Bone marrow aspirate smear. 250×250:
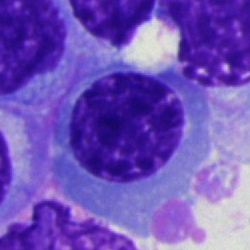
Cell at the center identified as an erythroblast.